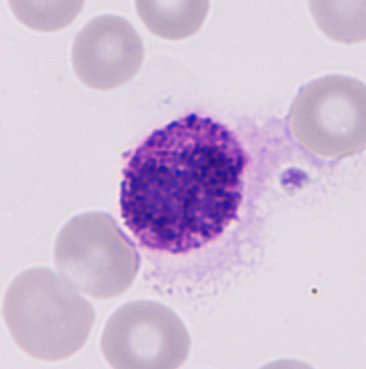
Acquisition: Peripheral blood smear. May Grünwald-Giemsa stain. Impression → basophil.